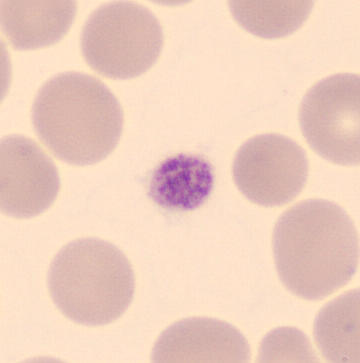Specimen: peripheral blood smear.
Cell type: platelet.